Bone marrow aspirate smear — 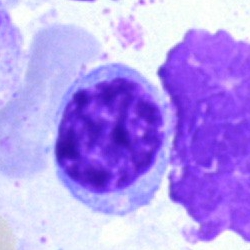 A lymphocyte.